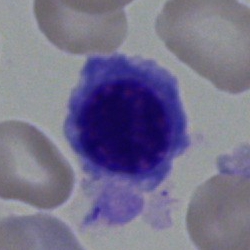 A nucleated red cell.